Bone marrow aspirate smear — 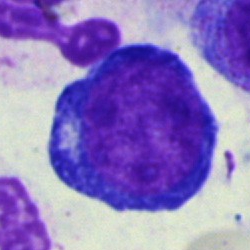
Morphology → proerythroblast.